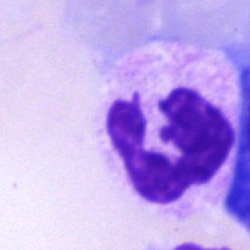
Q: Which cell type is shown here?
A: Polymorphonuclear neutrophil.